Bone marrow aspirate smear; 250 by 250 pixels — 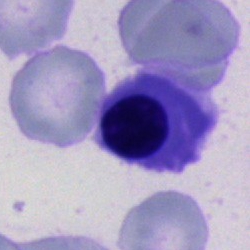 This is a nucleated red cell.